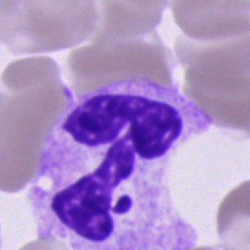
Q: What type of cell is this?
A: It is a polymorphonuclear neutrophil.